Bone marrow aspirate smear; image size 250×250; 40× oil immersion — 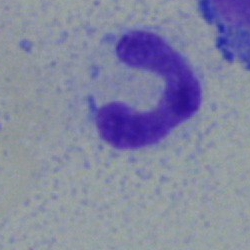 The cell shown is a polymorphonuclear neutrophil.